MGG-stained · bone marrow aspirate smear.
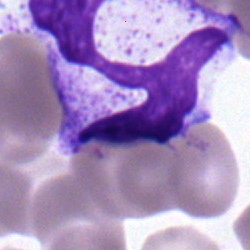Morphological class: polymorphonuclear neutrophil.